Bone marrow smear. 250×250 px
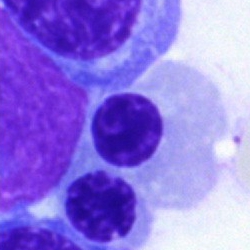
Specimen: bone marrow aspirate smear.
Cell: erythroblast.
Lineage: erythroid.